250×250. Bone marrow smear
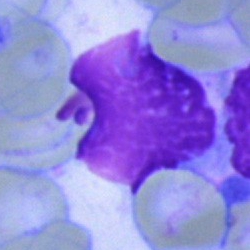 Cell at the center identified as an artifact.